Bone marrow smear: 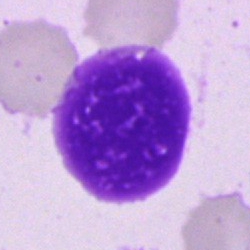An artefact.